Field centered on one cell; bone marrow aspirate smear.
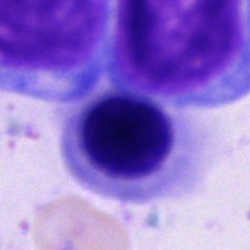

Specimen: bone marrow smear.
Classification: nucleated red cell.
Lineage: erythroid.